Peripheral blood film: 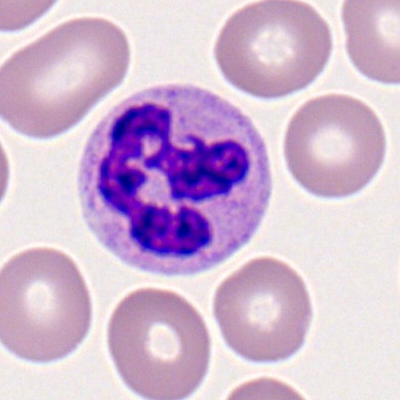

Morphological class — segmented neutrophil.